40× objective, oil immersion · bone marrow aspirate smear — 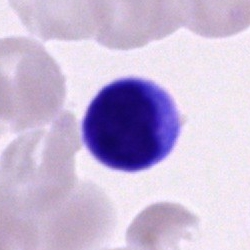 Cell type — lymphocyte.